May-Grünwald-Giemsa stain · bone marrow smear:
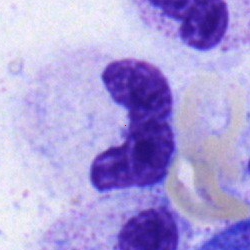 Showing a neutrophil (band).